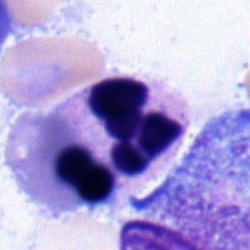Impression — segmented neutrophil.